Cropped around one cell. Bone marrow aspirate smear
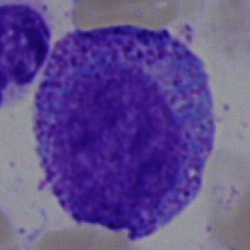 Q: What type of cell is this?
A: This is a promyelocyte.